Peripheral blood film. Romanowsky stain:
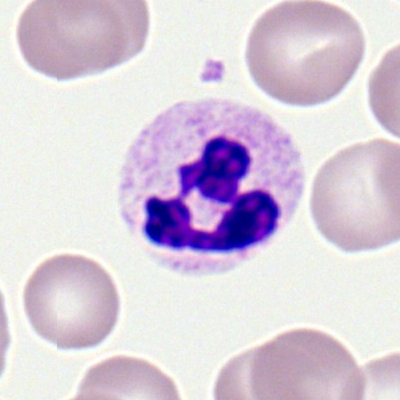 Morphological class — polymorphonuclear neutrophil.